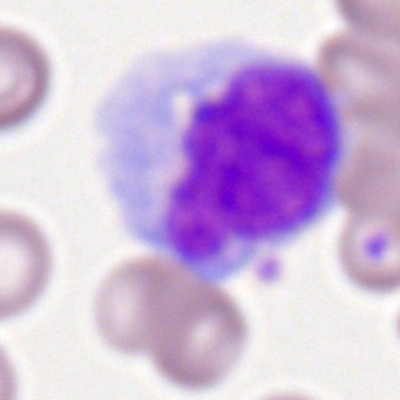 This is a monocyte.